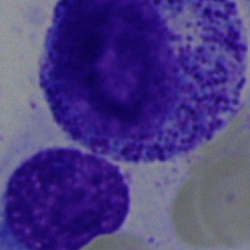
Specimen: bone marrow smear.
Morphological class: progranulocyte.